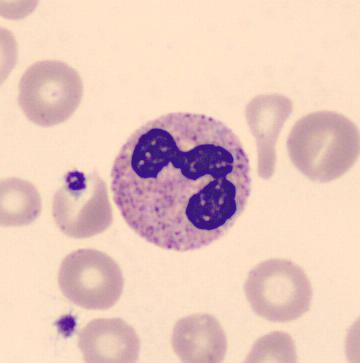
Morphology consistent with a polymorphonuclear neutrophil.